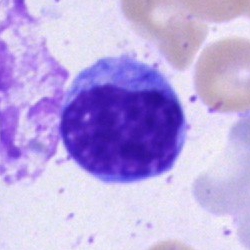Bone marrow smear showing a lymphocyte.